Bone marrow smear:
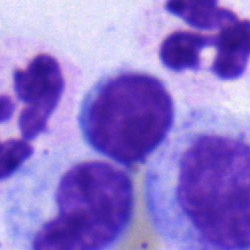 A lymphocyte.